Bone marrow smear — 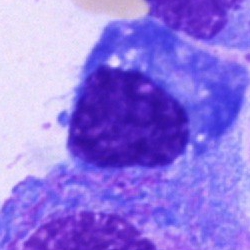
Morphology consistent with a plasmacyte.